Romanowsky-stained. Peripheral blood smear — 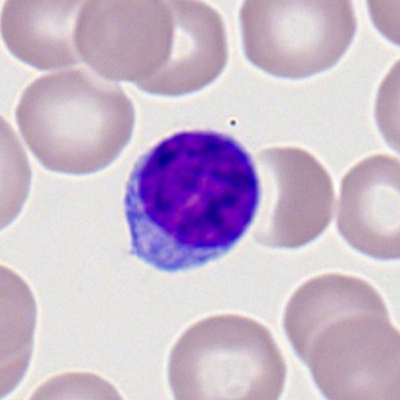 Impression → lymphocyte.